40× oil immersion. Bone marrow aspirate smear. Cell of interest centered in the field: 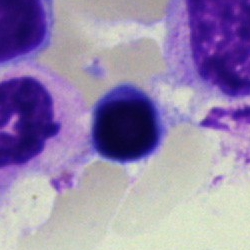

Morphology consistent with a lymphocyte.